Bone marrow aspirate smear — 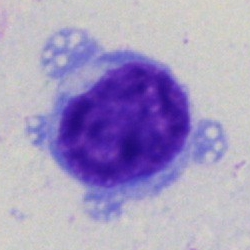The cell shown is a blast.